Brightfield, 40× oil-immersion objective; bone marrow smear
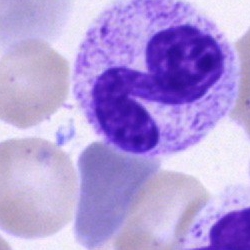

The classification is polymorphonuclear neutrophil.